Bone marrow aspirate smear
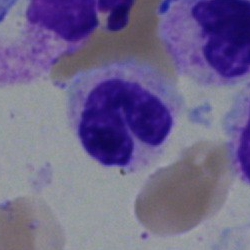 A neutrophil (segmented).